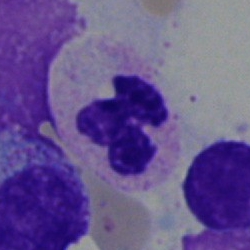
The morphological class is polymorphonuclear neutrophil.